Field centered on one cell. Bone marrow smear:
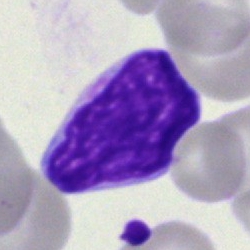 Morphology — blast cell.